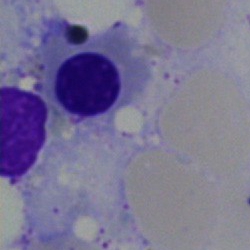

{"cell_type": "nucleated red cell", "lineage": "erythroid"}